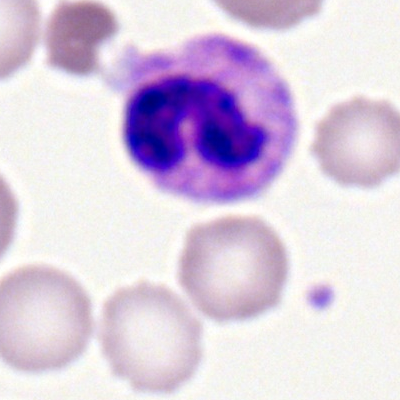This is a polymorphonuclear neutrophil.